Bone marrow smear: 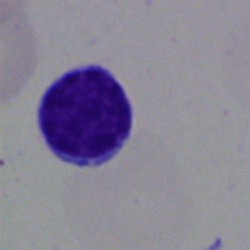 Cell at the center identified as a lymphocyte.